Peripheral blood film — 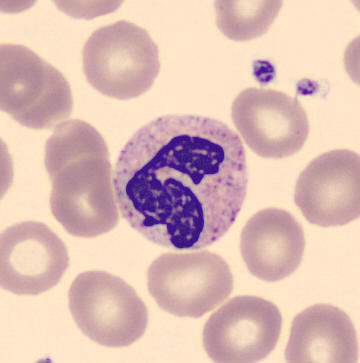
A neutrophil (segmented).